Bone marrow aspirate smear · field centered on one cell — 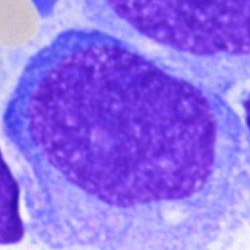

Cell type = blast.